Bone marrow smear.
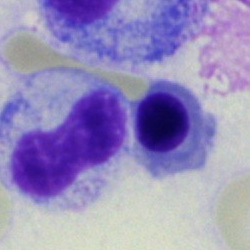 Morphology consistent with a nucleated red cell.